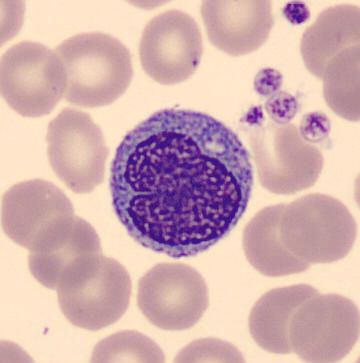
Acquisition: 360×363 px; peripheral blood smear.

Showing a monocyte.